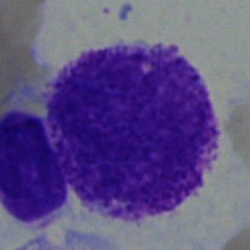
Bone marrow aspirate smear, cell at the center — promyelocyte.